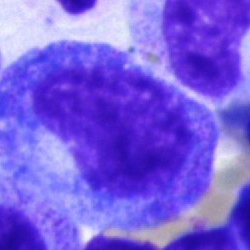

Cell type = promyelocyte.